Bone marrow smear · Pappenheim-stained · brightfield microscopy, 40× oil immersion:
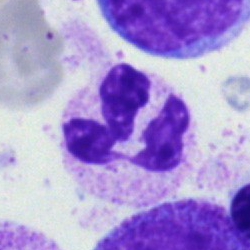Cell at the center identified as a segmented neutrophil.